Peripheral blood smear: 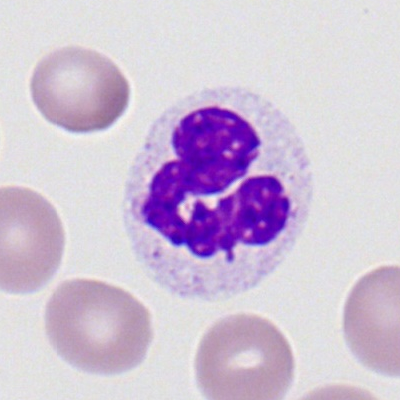This is a polymorphonuclear neutrophil.